Peripheral blood film: 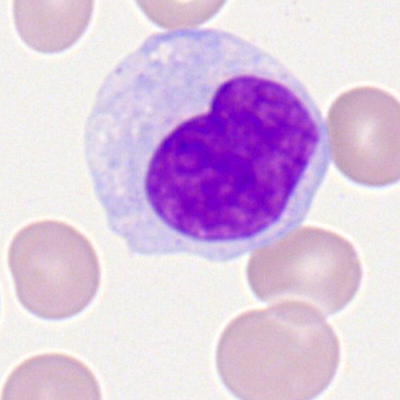 A lymphocyte.